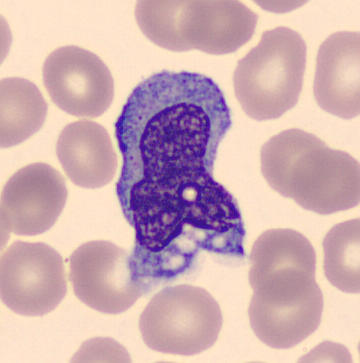Q: What cell is this?
A: This is a monocyte. Acquisition: Peripheral blood film. Cropped around one cell.